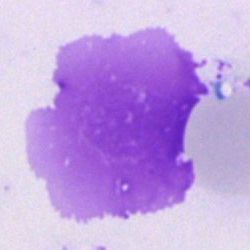 {"cell_type": "artifact"}